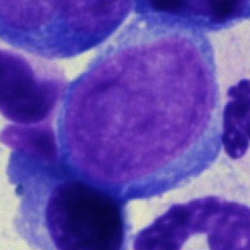 {"cell_type": "pronormoblast", "lineage": "erythroid"}